MGG-stained; bone marrow smear.
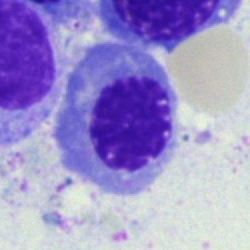 An erythroblast.